Bone marrow aspirate smear: 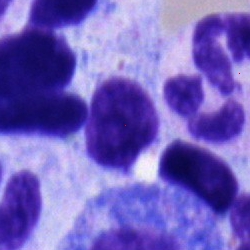 Specimen: bone marrow aspirate smear.
Morphological class: lymphocyte.
Lineage: lymphoid.